Bone marrow aspirate smear · 40× objective, oil immersion — 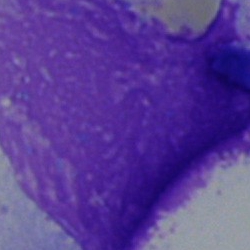 {"cell_type": "artifact"}